250 by 250 pixels · bone marrow smear
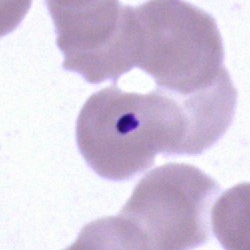Specimen: bone marrow smear.
Cell type: artefact.